CellaVision DM96 · peripheral blood film · MGG-stained: 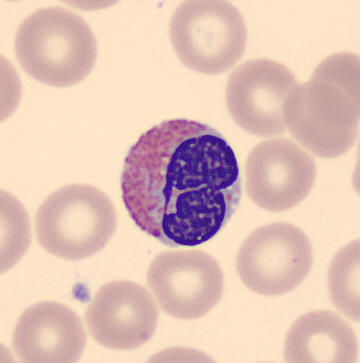 Eosinophil.